Pappenheim-stained; bone marrow smear — 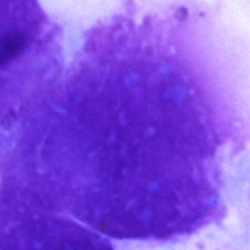This is an artifact.